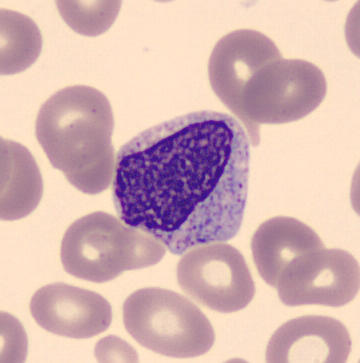
{"cell_type": "myelocyte", "lineage": "myeloid"}